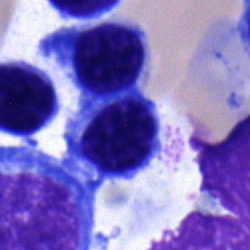 Morphology — nucleated red blood cell.